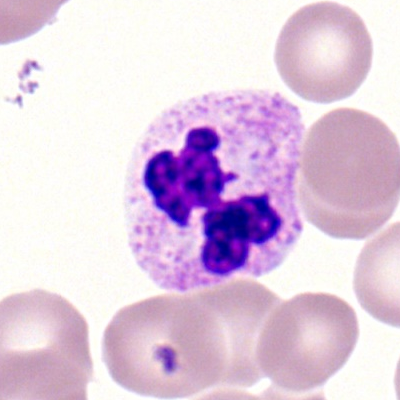
Q: Identify the cell.
A: It is a polymorphonuclear neutrophil.